Bone marrow smear:
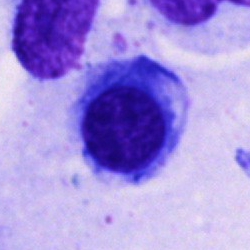Showing a nucleated red cell.